Single-cell crop; bone marrow aspirate smear; Pappenheim-stained — 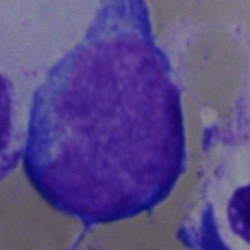Classification: blast cell.